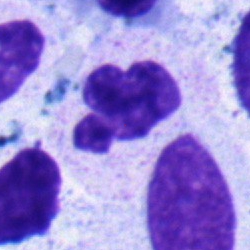 Q: What cell is this?
A: A segmented neutrophil.